May-Grünwald-Giemsa stain · bone marrow smear:
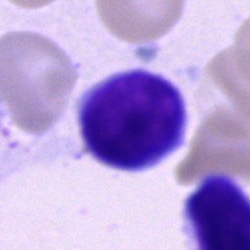 Q: Identify the cell.
A: A lymphocyte.